Bone marrow aspirate smear: 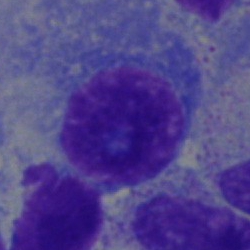

Cell type — plasmacyte.